Bone marrow smear; Pappenheim-stained; 250×250 px: 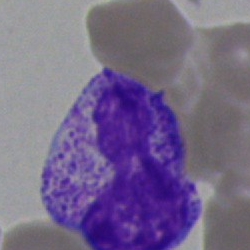
This is an artefact.